Bone marrow smear
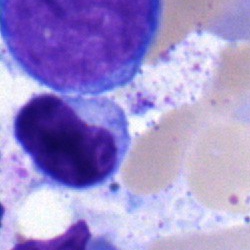Cell type = lymphocyte.